Bone marrow aspirate smear:
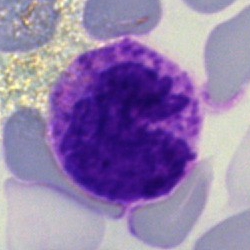
Specimen: bone marrow aspirate smear.
Cell type: basophil.
Lineage: myeloid.